Bone marrow aspirate smear; May-Grünwald-Giemsa/Pappenheim stain — 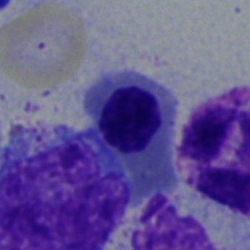

Q: What is shown here?
A: A normoblast.